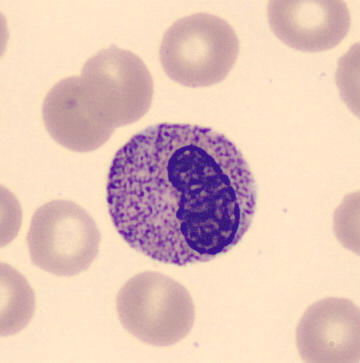Image: Peripheral blood smear.

Classification = metamyelocyte.